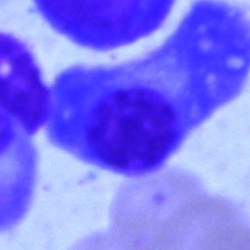
The morphological class is plasma cell.